Bone marrow aspirate smear. 250×250. Pappenheim-stained:
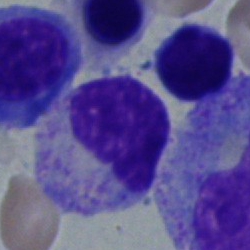

Cell: myelocyte.